Bone marrow smear: 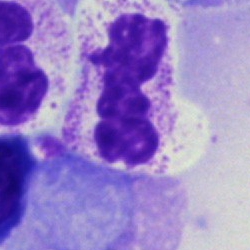
Morphological class = polymorphonuclear neutrophil.